Bone marrow smear · Pappenheim-stained — 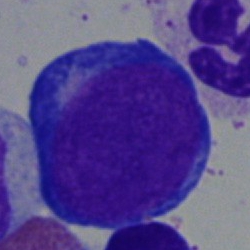

The cell shown is a pronormoblast.